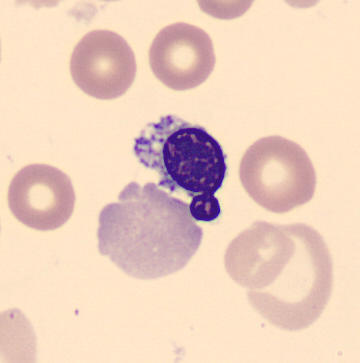

Q: Which cell type is shown here?
A: This is a nucleated red blood cell.

Field centered on one cell; peripheral blood film.